Peripheral blood smear:
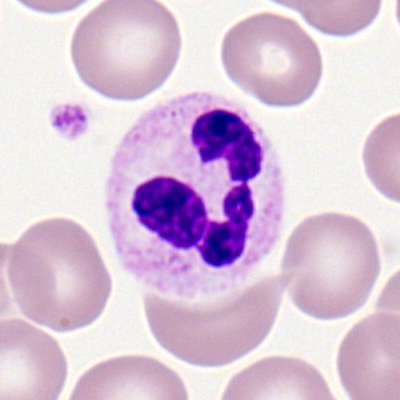
This is a neutrophil (segmented).